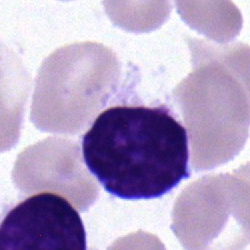
Specimen: bone marrow smear.
Classification: lymphocyte.